Bone marrow aspirate smear
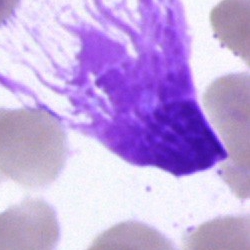An artifact.